250×250; bone marrow aspirate smear: 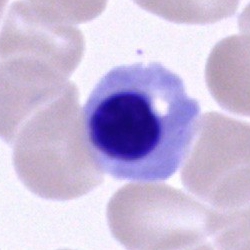
An erythroblast.